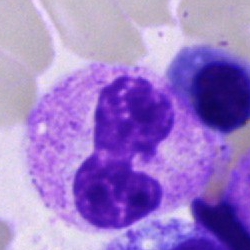 The cell type is polymorphonuclear neutrophil.